250 by 250 pixels; bone marrow aspirate smear — 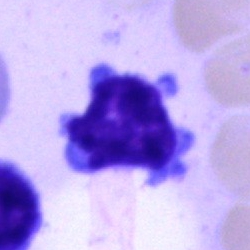 A lymphocyte.